Bone marrow aspirate smear. Cropped around one cell — 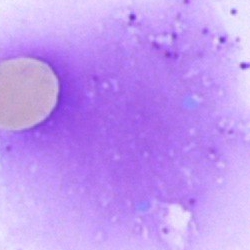
Artefact.